Bone marrow aspirate smear.
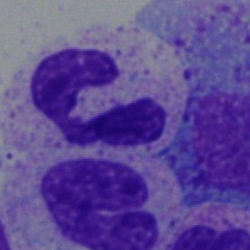

A segmented neutrophil.